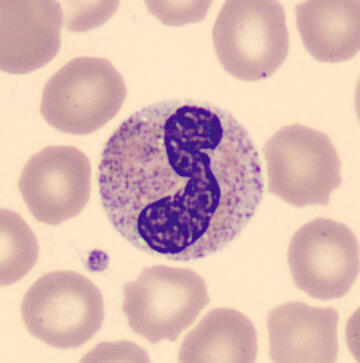

Classification = band neutrophil.